Peripheral blood film — 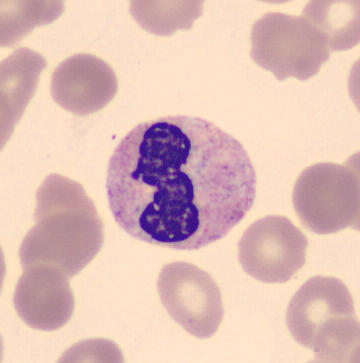The classification is stab cell.